Cell of interest centered in the field. Bone marrow smear
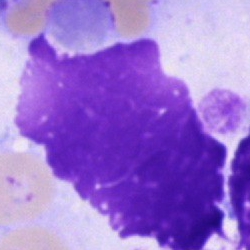
Specimen: bone marrow smear.
Classification: artefact.